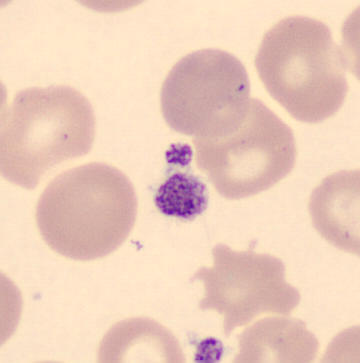 This is a platelet.